Bone marrow smear.
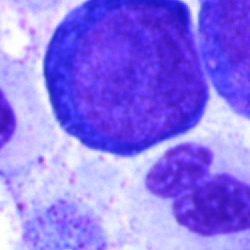
Cell type: proerythroblast.